100× oil immersion, 14.14 px/µm. Peripheral blood film. Cropped around one cell.
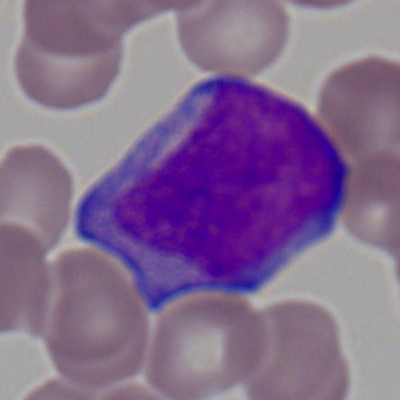
Specimen: peripheral blood smear.
Cell: myeloid blast.
Lineage: myeloid.